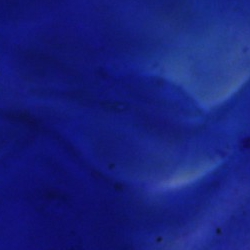

Specimen: bone marrow smear.
Classification: artefact.